Bone marrow smear · May-Grünwald-Giemsa/Pappenheim stain
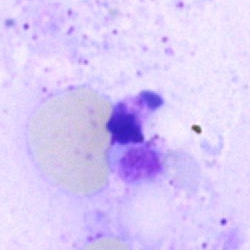 Showing an artefact.